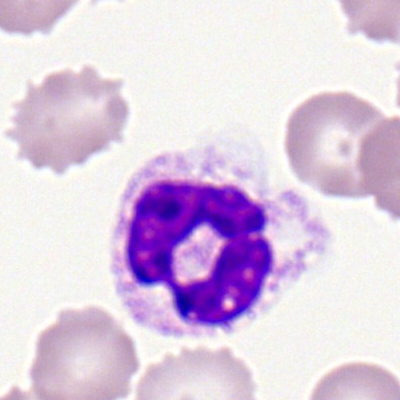

Single-cell crop from a peripheral blood smear: neutrophil (segmented).